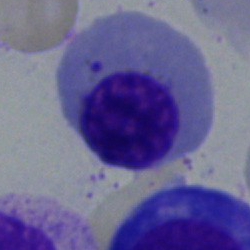
Classification = normoblast.